Bone marrow smear. Brightfield microscopy, 40× oil immersion: 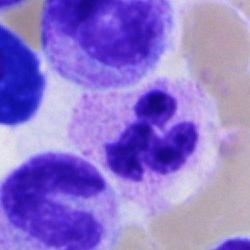Morphology consistent with a segmented neutrophil.